MGG-stained; bone marrow smear.
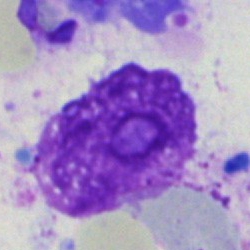
Classification: artefact.